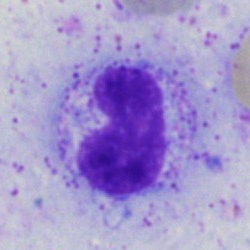

The cell type is band-form neutrophil.